Bone marrow aspirate smear
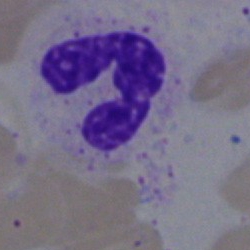Morphology consistent with a polymorphonuclear neutrophil.